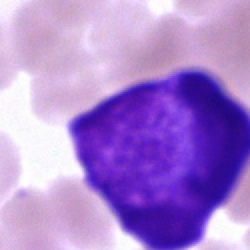

Morphology consistent with a blast.